Bone marrow aspirate smear.
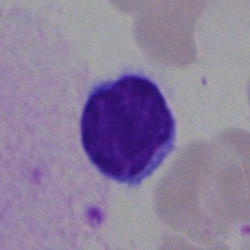
Morphological class = lymphocyte.